Bone marrow aspirate smear.
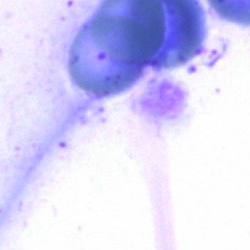
Cell at the center identified as an artefact.